Peripheral blood film — 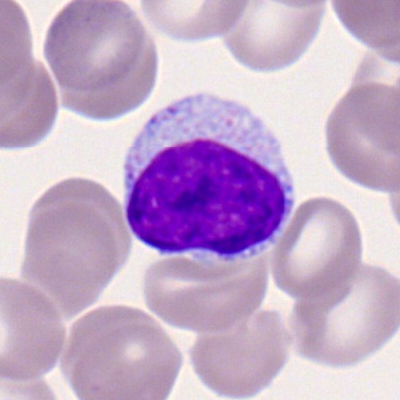Morphology → lymphocyte.